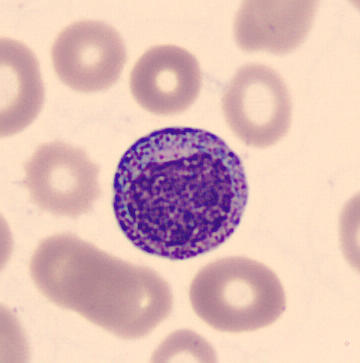Q: Which cell type is shown here?
A: A myelocyte.
Peripheral blood smear.